Brightfield microscopy, 40× oil immersion; bone marrow aspirate smear
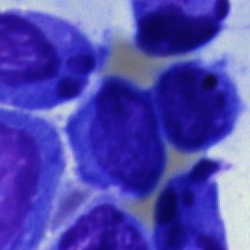 Morphological class = lymphocyte.